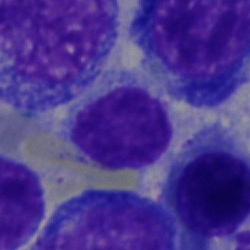Morphology consistent with a lymphocyte.